Bone marrow aspirate smear.
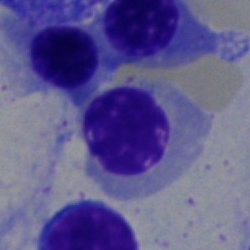
Specimen: bone marrow aspirate smear.
Morphological class: normoblast.
Lineage: erythroid.